Bone marrow aspirate smear · image size 250×250 · cell of interest centered in the field: 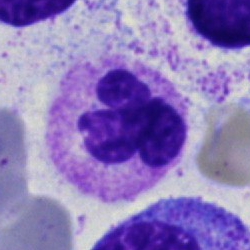

Specimen: bone marrow smear.
Morphological class: band-form neutrophil.